Bone marrow aspirate smear: 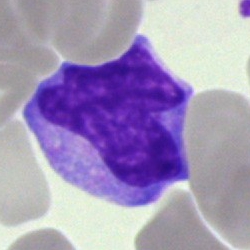
Morphological class = monocyte.